Single-cell crop. Peripheral blood film: 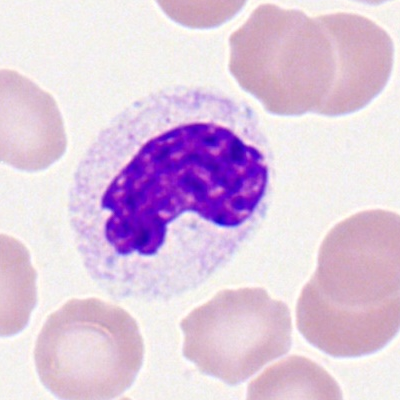Specimen: peripheral blood smear.
Classification: stab cell.
Lineage: myeloid.